Bone marrow aspirate smear
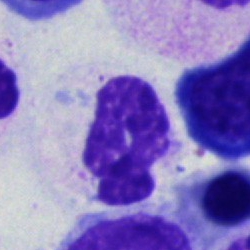
Cell at the center identified as a neutrophil (segmented).